Single-cell crop; peripheral blood smear: 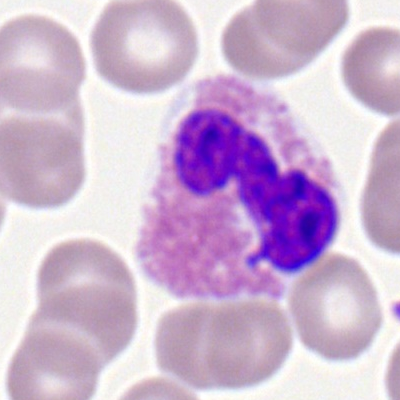
Cell: eosinophil.